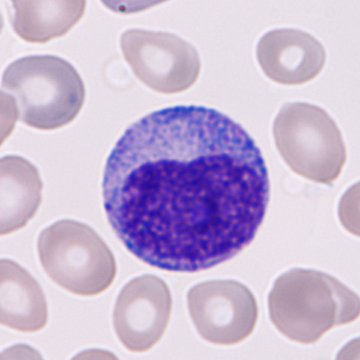Morphology consistent with an immature granulocyte (promyelocyte, myelocyte or metamyelocyte).

Peripheral blood film; 360×360.